40× objective, oil immersion; bone marrow aspirate smear:
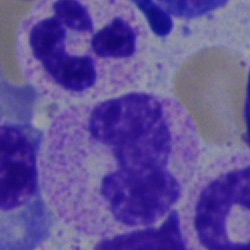

Classification = band neutrophil.